Bone marrow aspirate smear; brightfield, 40× oil-immersion objective; May-Grünwald-Giemsa stain: 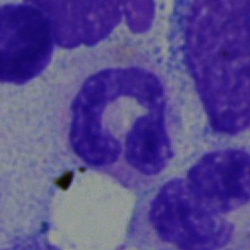Cell at the center identified as a neutrophil (segmented).